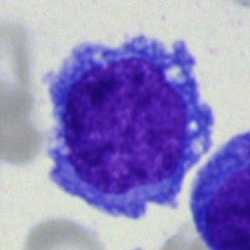{"cell_type": "blast"}